Cell of interest centered in the field. Bone marrow smear. Pappenheim-stained:
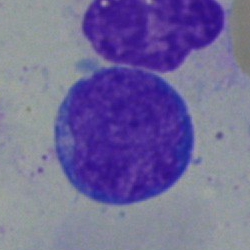A blast cell.